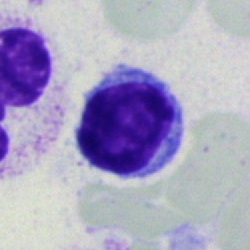

Impression — lymphocyte.